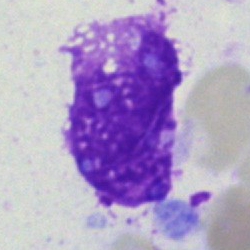The classification is artifact.